Bone marrow smear
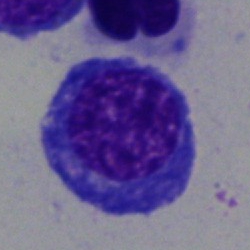

This is a nucleated red cell.